Bone marrow aspirate smear: 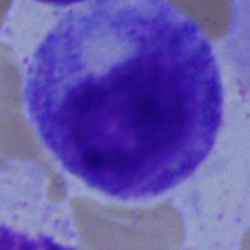 Classification: progranulocyte.